40× oil immersion · bone marrow smear:
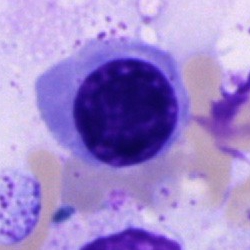
Specimen: bone marrow smear.
Cell: nucleated red blood cell.
Lineage: erythroid.